Cropped around one cell. Bone marrow aspirate smear.
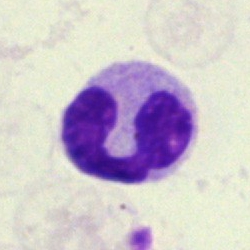

The cell is polymorphonuclear neutrophil.